Peripheral blood smear. Field centered on one cell.
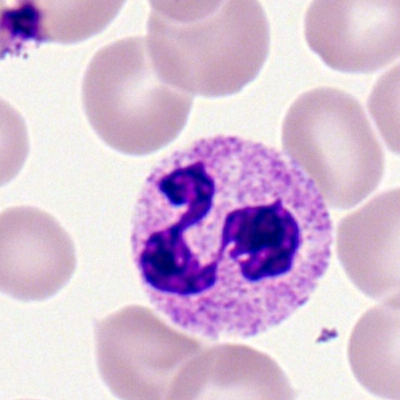

Polymorphonuclear neutrophil.